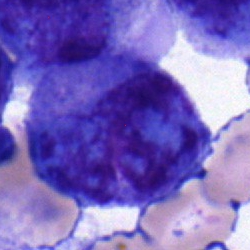Q: What is the morphological classification of this cell?
A: A blast.